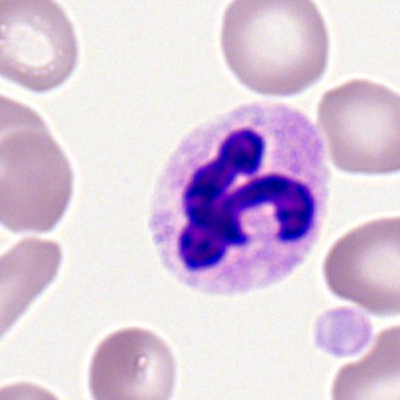
Impression — segmented neutrophil.